Bone marrow smear: 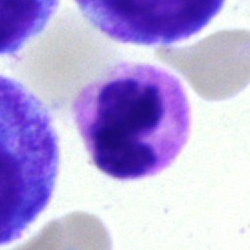

Q: What is the morphological classification of this cell?
A: It is a basophil.